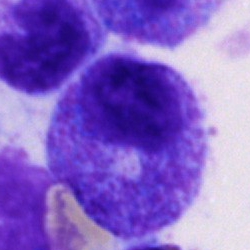Q: Identify the cell.
A: This is a progranulocyte.